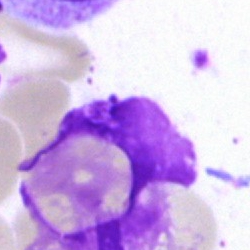 Morphology consistent with an artefact.